Image size 250×250; bone marrow smear; MGG-stained — 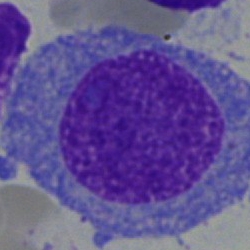A progranulocyte.